Bone marrow smear. 250 by 250 pixels.
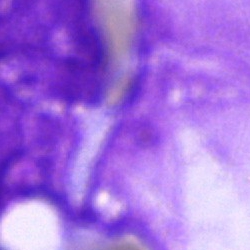 Impression → artefact.